Cropped around one cell; brightfield microscopy, 40× oil immersion; bone marrow aspirate smear.
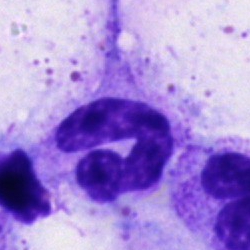Showing a stab cell.